Bone marrow smear — 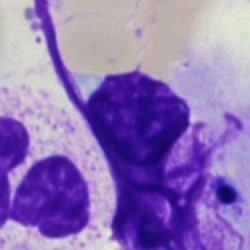
The cell type is artifact.